Bone marrow smear
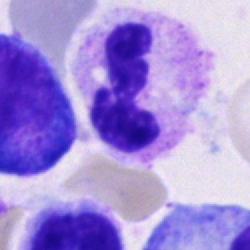

Q: What is shown here?
A: This is a polymorphonuclear neutrophil.